100× objective, oil immersion · peripheral blood smear.
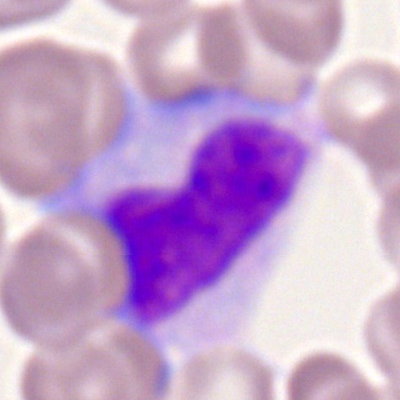Morphological class: monocyte.